Bone marrow aspirate smear.
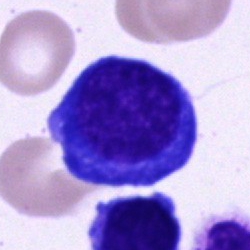
{"cell_type": "erythroblast", "lineage": "erythroid"}